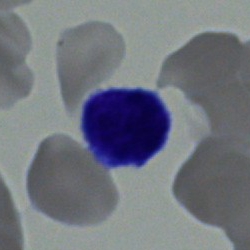

Morphology consistent with a lymphocyte.